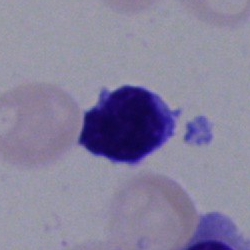 This is a lymphocyte.